Bone marrow aspirate smear; Pappenheim-stained; brightfield microscopy, 40× oil immersion: 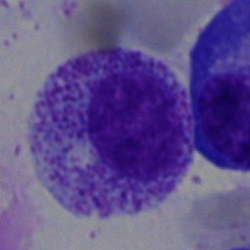The cell shown is a myelocyte.